Bone marrow aspirate smear; 250×250; brightfield, 40× oil-immersion objective: 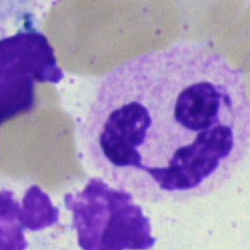Morphology — neutrophil (segmented).